Bone marrow smear — 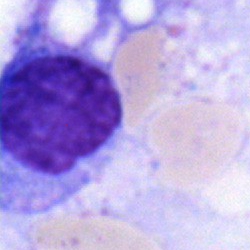

The cell shown is a lymphocyte.